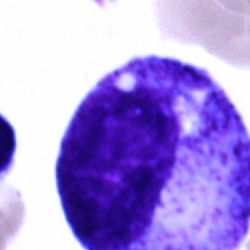

Bone marrow aspirate smear, cell at the center — promyelocyte.